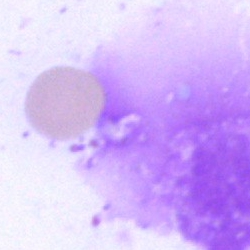

Morphology → artefact.